Peripheral blood smear — 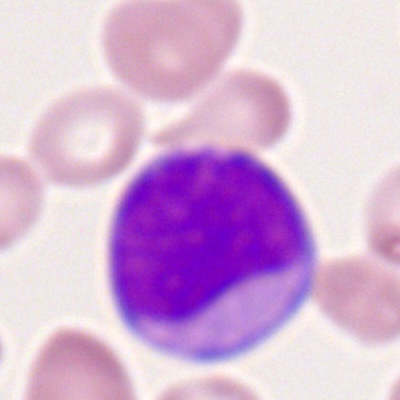
Cell type = myeloid blast.